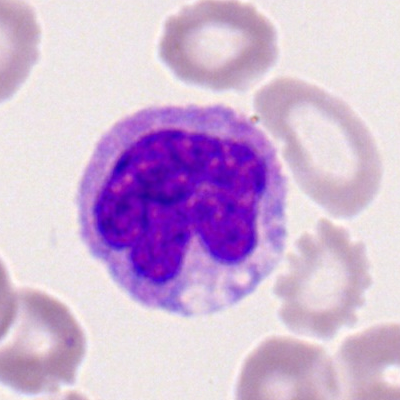Q: Which cell type is shown here?
A: This is a monocyte.